Peripheral blood film.
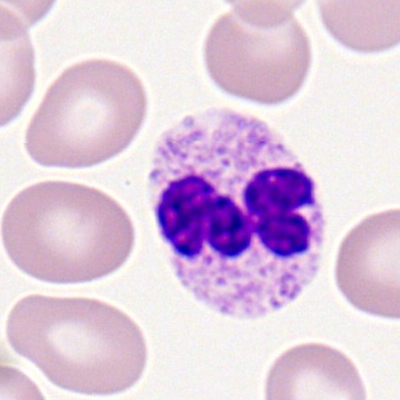A polymorphonuclear neutrophil.